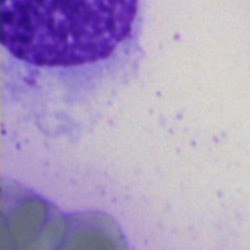 This is an artefact.